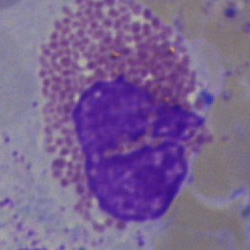

Cell at the center identified as an eosinophilic granulocyte.